400×400; peripheral blood film.
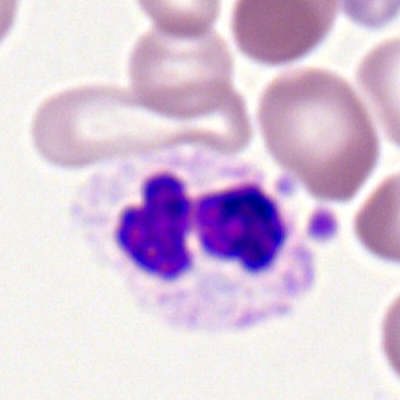
Q: What is the morphological classification of this cell?
A: It is a polymorphonuclear neutrophil.